40× objective, oil immersion · MGG-stained · bone marrow aspirate smear
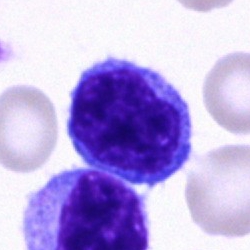Showing a lymphocyte.